Cropped around one cell · bone marrow smear:
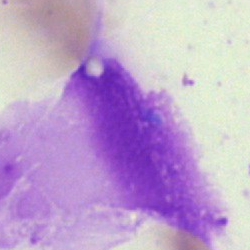

Specimen: bone marrow smear.
Cell: artefact.